40× oil immersion. Image size 250×250. Bone marrow aspirate smear:
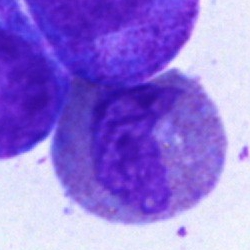
Q: What cell is this?
A: Eosinophilic granulocyte.